Bone marrow aspirate smear: 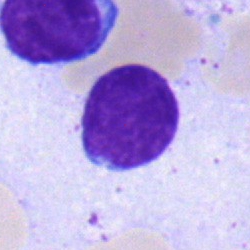 The morphological class is lymphocyte.